Peripheral blood smear
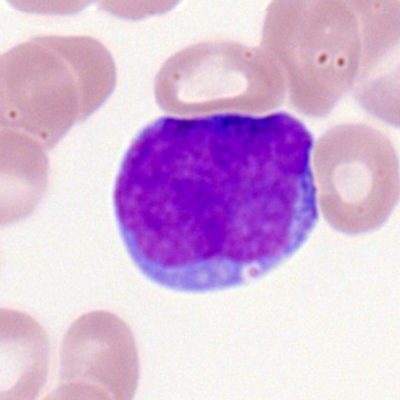
{"cell_type": "myeloblast", "lineage": "myeloid"}